Bone marrow aspirate smear: 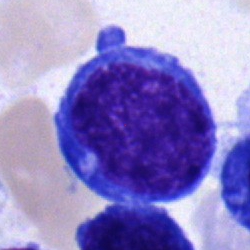
Morphology — blast.